MGG-stained. Cropped around one cell. Bone marrow smear:
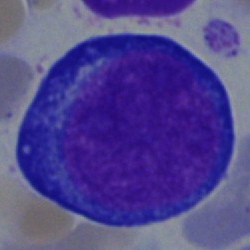

A pronormoblast.